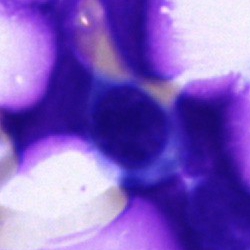

Morphological class — artifact.